Peripheral blood film:
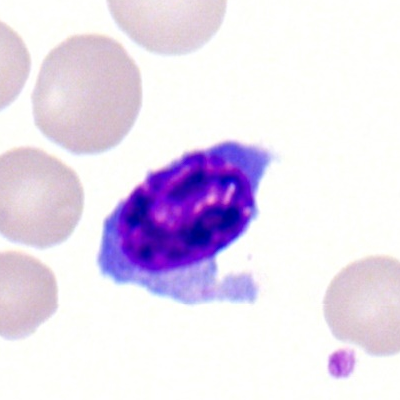

Showing a lymphocyte.